Bone marrow aspirate smear: 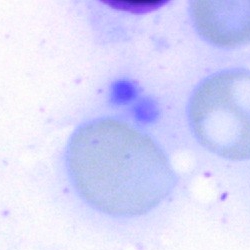

Q: What is shown here?
A: This is an artifact.